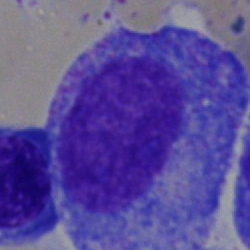 Q: What is the morphological classification of this cell?
A: A progranulocyte.